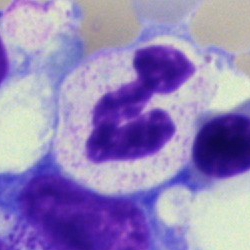 The classification is segmented neutrophil.